Bone marrow smear: 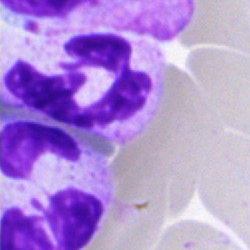 Segmented neutrophil.